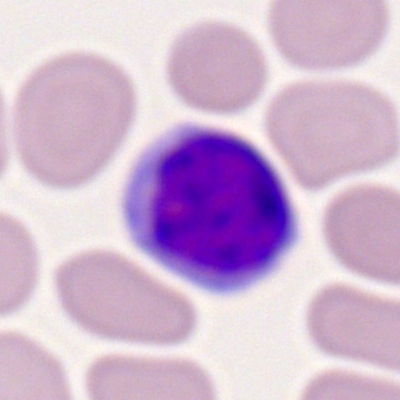This is a typical lymphocyte.